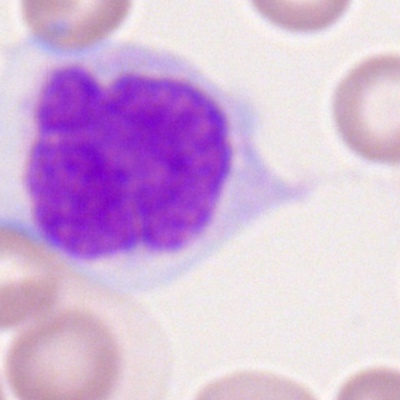

A monocyte on a peripheral blood smear.